Bone marrow aspirate smear.
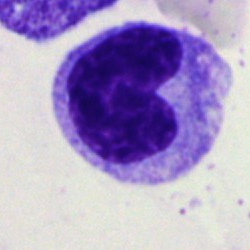

Q: What cell is this?
A: A monocyte.